Bone marrow smear — 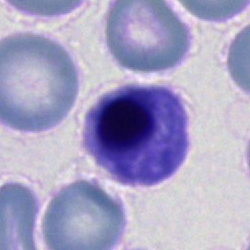

{"cell_type": "nucleated red blood cell", "lineage": "erythroid"}